250×250; May-Grünwald-Giemsa stain; bone marrow aspirate smear:
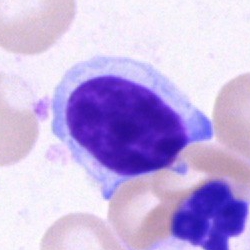

Morphology — lymphocyte.